Bone marrow aspirate smear: 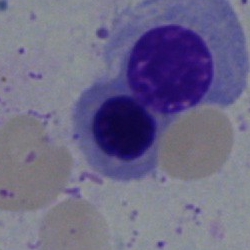Specimen: bone marrow aspirate smear.
Classification: erythroblast.
Lineage: erythroid.